250 by 250 pixels. Bone marrow aspirate smear
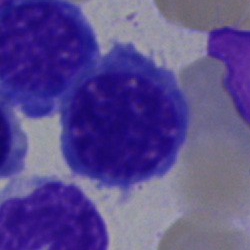
Erythroblast.